Bone marrow smear:
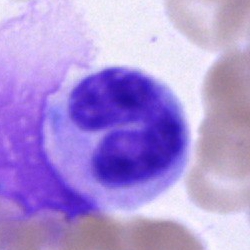The classification is neutrophil (segmented).